250 by 250 pixels · cell of interest centered in the field · bone marrow smear.
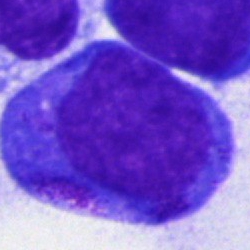
Specimen: bone marrow aspirate smear.
Cell: blast.